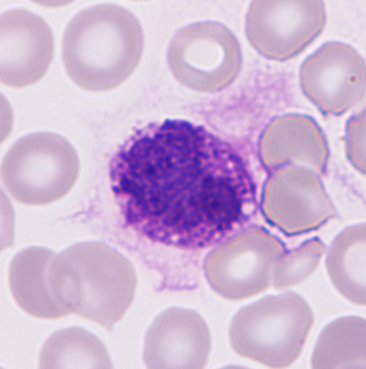Cell: basophilic granulocyte.